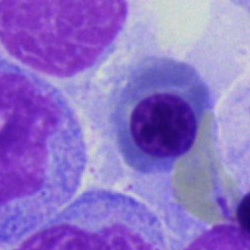

This is a nucleated red blood cell.